Image size 250×250. Field centered on one cell. Bone marrow aspirate smear:
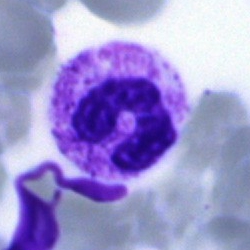 The cell type is neutrophil (band).